Bone marrow smear; 250×250 px; cell of interest centered in the field:
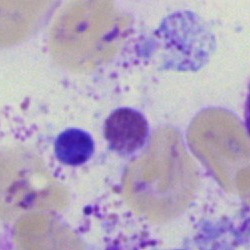 The cell shown is an artefact.